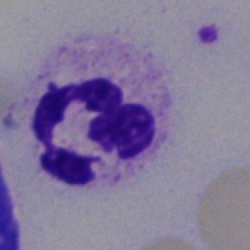

Q: Which cell type is shown here?
A: Segmented neutrophil.